Peripheral blood smear. Romanowsky-type stain:
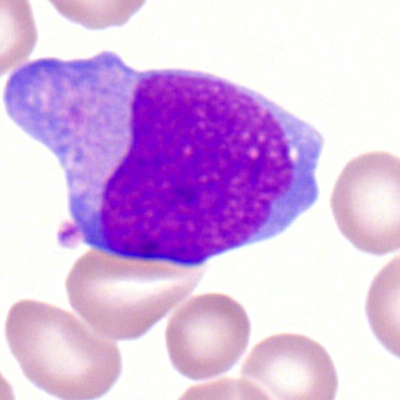

The cell is myeloid blast.